Bone marrow smear — 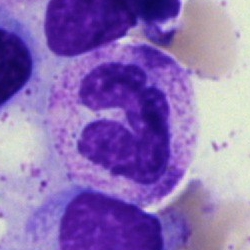

Q: What is the morphological classification of this cell?
A: A polymorphonuclear neutrophil.